Cell of interest centered in the field. Pappenheim-stained. Bone marrow smear — 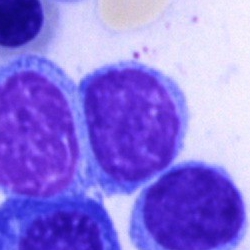 Cell — lymphocyte.